Brightfield microscopy, 40× oil immersion; image size 250×250; bone marrow smear — 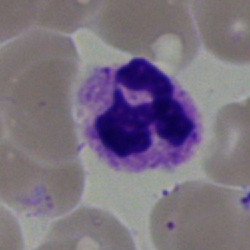The morphological class is segmented neutrophil.